Brightfield, 40× oil-immersion objective. Bone marrow aspirate smear
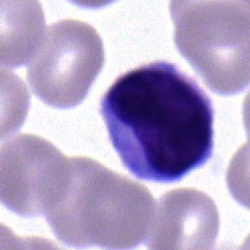

Showing a lymphocyte.